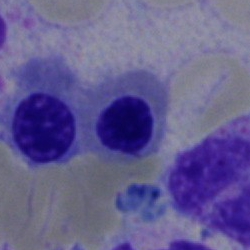 Cell type = nucleated red cell.